Bone marrow aspirate smear — 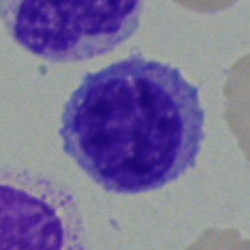 The cell is monocyte.